Bone marrow smear
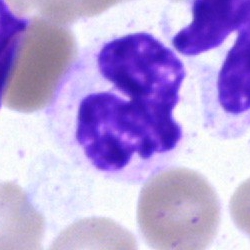 Specimen: bone marrow smear.
Morphological class: neutrophil (segmented).